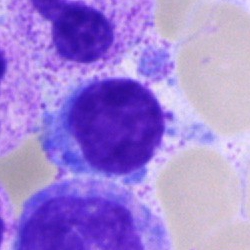Specimen: bone marrow aspirate smear.
Morphological class: lymphocyte.